Romanowsky stain; peripheral blood smear.
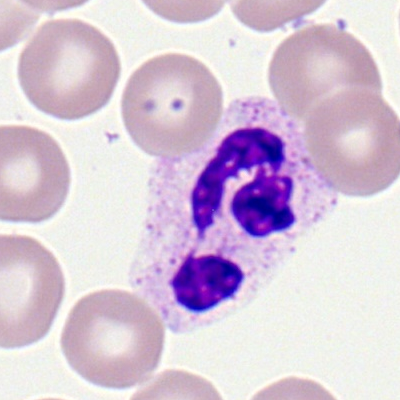

Impression → segmented neutrophil.